Bone marrow aspirate smear; image size 250×250; May-Grünwald-Giemsa stain.
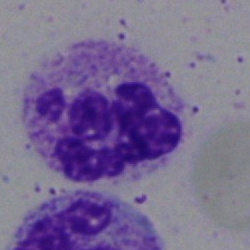Morphology consistent with a polymorphonuclear neutrophil.